Bone marrow aspirate smear. Cropped around one cell.
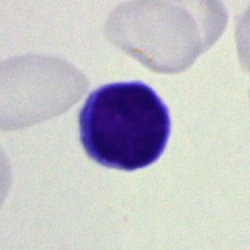

Morphology → lymphocyte.